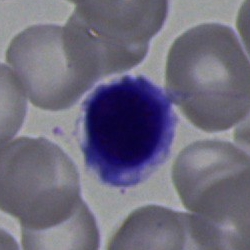The cell shown is an erythroblast.